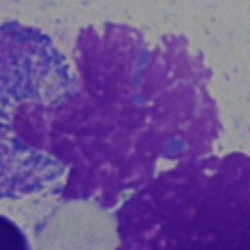Q: What is shown here?
A: It is an artifact.